Bone marrow smear: 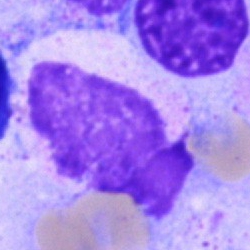

Q: What is shown here?
A: Artifact.